Bone marrow smear. Brightfield, 40× oil-immersion objective.
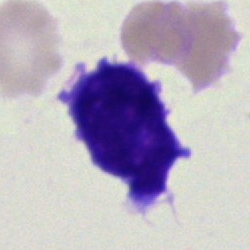 Blast cell.